Single-cell crop · bone marrow smear · May-Grünwald-Giemsa stain:
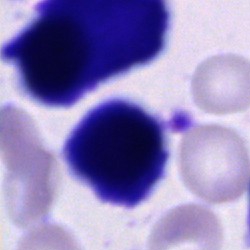

Cell type: unidentifiable cell.